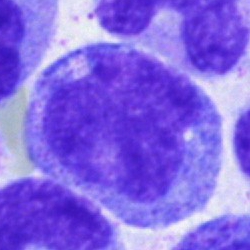
Q: Identify the cell.
A: This is a progranulocyte.